Bone marrow smear
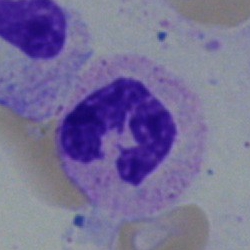

The cell is polymorphonuclear neutrophil.